Bone marrow smear: 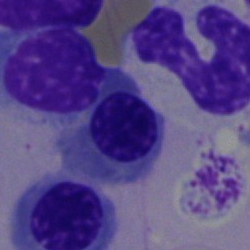An erythroblast.